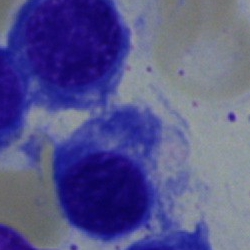 A nucleated red cell on a bone marrow smear.